Brightfield, 40× oil-immersion objective. Bone marrow smear:
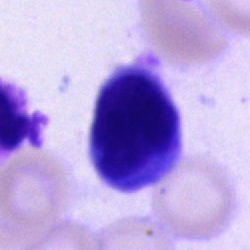{"cell_type": "monocyte", "lineage": "myeloid"}